Bone marrow aspirate smear: 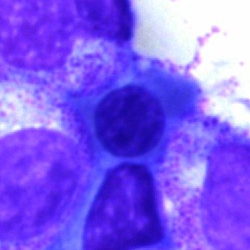 Q: What is the morphological classification of this cell?
A: Erythroblast.